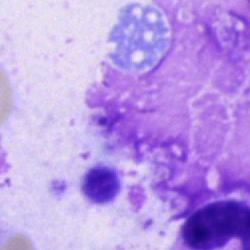

Bone marrow aspirate smear, cell at the center — artefact.